Bone marrow smear:
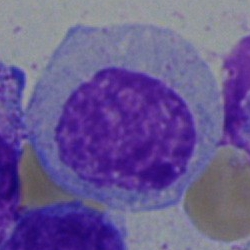

Cell = myelocyte.